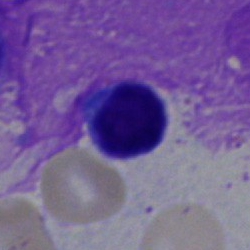
Q: What type of cell is this?
A: A lymphocyte.